Peripheral blood smear: 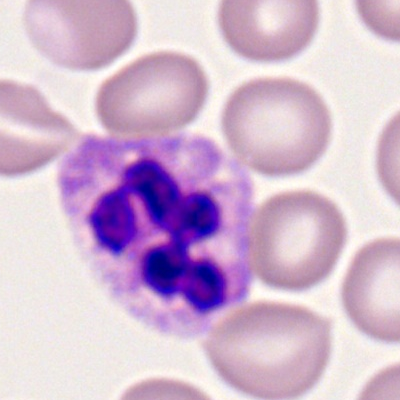

Specimen: peripheral blood film.
Cell type: segmented neutrophil.
Lineage: myeloid.